Bone marrow smear; single-cell crop.
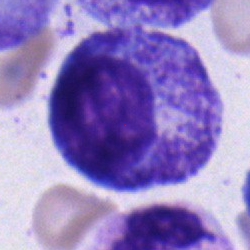
Showing a progranulocyte.